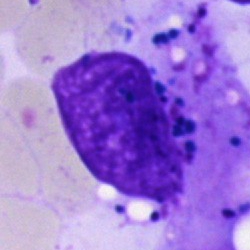

This is an artefact.